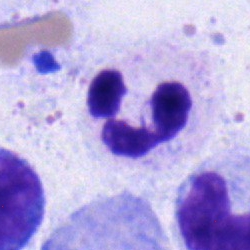
Single-cell crop from a bone marrow smear: neutrophil (segmented).